Bone marrow aspirate smear
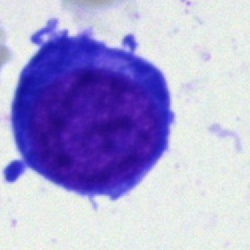
Proerythroblast.